Bone marrow smear.
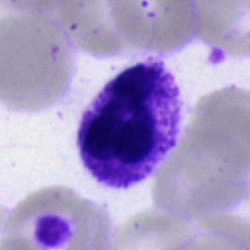Cell at the center identified as a segmented neutrophil.